Cropped around one cell; bone marrow aspirate smear; MGG-stained.
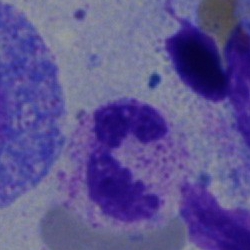
Cell type — segmented neutrophil.